Pappenheim-stained. Bone marrow smear: 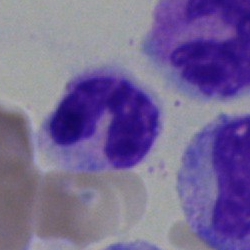Cell at the center identified as a neutrophil (segmented).